Bone marrow smear:
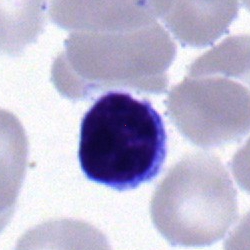

Cell type: lymphocyte.